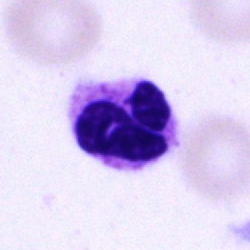The morphological class is segmented neutrophil.